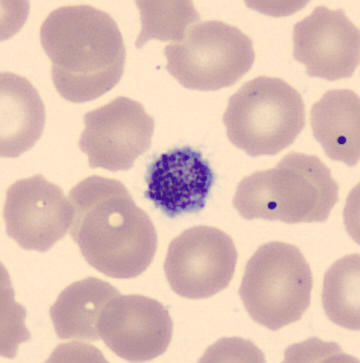

Thrombocyte.